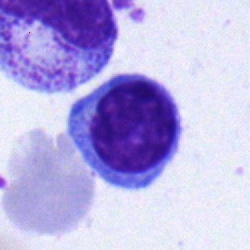
The classification is lymphocyte.